400×400. Peripheral blood smear.
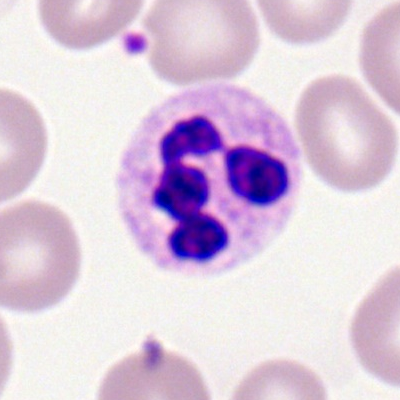

Cell: polymorphonuclear neutrophil.